Bone marrow aspirate smear. Field centered on one cell:
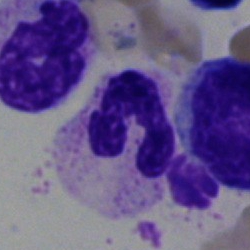

{"cell_type": "neutrophil (segmented)", "lineage": "myeloid"}